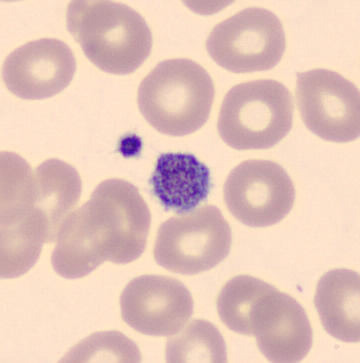Q: What is this?
A: Platelet.